MGG-stained; bone marrow smear:
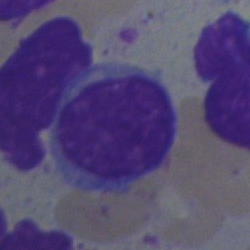

Cell — lymphocyte.